Bone marrow aspirate smear; 250 by 250 pixels:
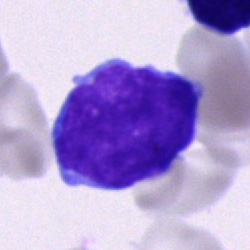

Morphology consistent with a blast cell.